Cell of interest centered in the field · peripheral blood smear · 360 by 363 pixels.
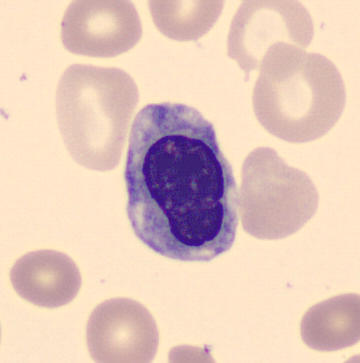

Morphology consistent with a normoblast.